Bone marrow aspirate smear.
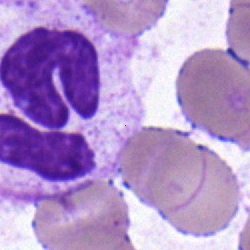 Cell at the center identified as a polymorphonuclear neutrophil.